Field centered on one cell; peripheral blood smear:
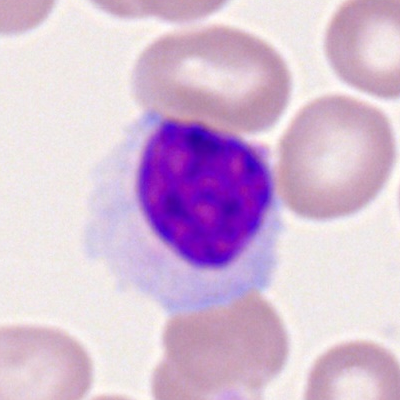 Typical lymphocyte.